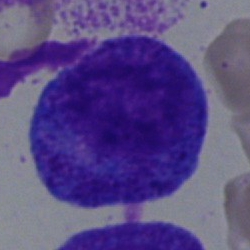Single-cell crop from a bone marrow smear: promyelocyte.